40× oil immersion. Bone marrow aspirate smear — 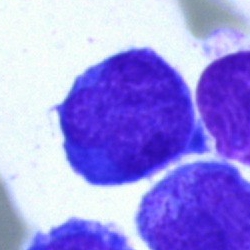The classification is blast.